Bone marrow aspirate smear — 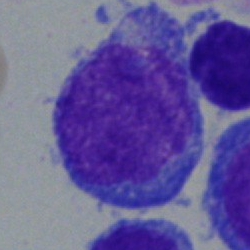 Showing a blast cell.